Bone marrow smear:
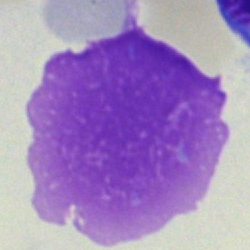
Q: What is shown here?
A: This is an artefact.